Bone marrow aspirate smear; cell of interest centered in the field; 250×250:
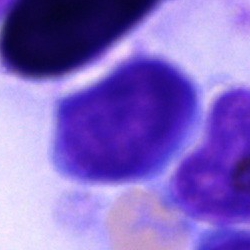Cell type = blast.